Bone marrow smear — 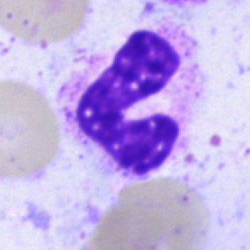

A neutrophil (segmented).